Brightfield microscopy, 40× oil immersion · bone marrow smear:
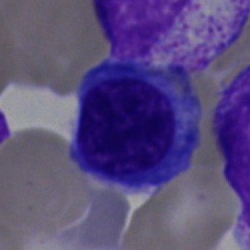
The cell type is nucleated red cell.